May-Grünwald-Giemsa stain. Bone marrow smear — 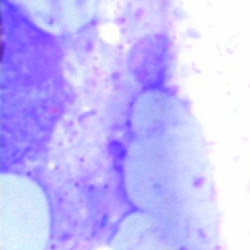Morphology consistent with an artifact.